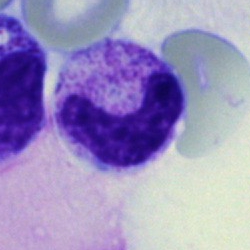Specimen: bone marrow aspirate smear.
Classification: stab cell.